Bone marrow aspirate smear. 40× objective, oil immersion. Cell of interest centered in the field
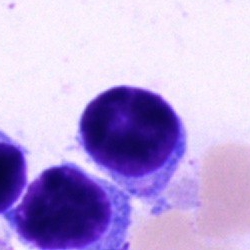
Cell: lymphocyte.